Peripheral blood smear — 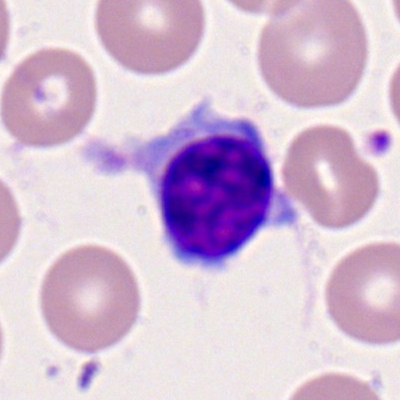 Cell at the center identified as a typical lymphocyte.